Peripheral blood film:
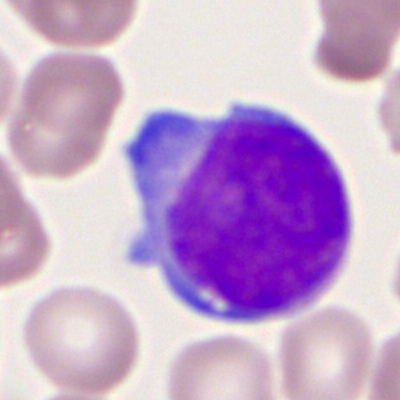
Specimen: peripheral blood smear.
Cell: myeloid blast.